Bone marrow smear:
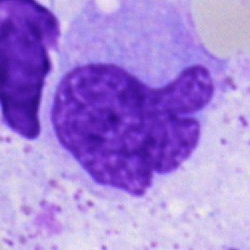

Classification = monocyte.